Cropped around one cell · bone marrow smear · 250×250: 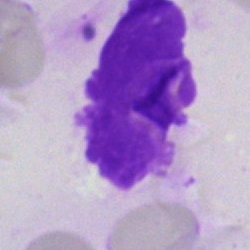
Morphological class — artefact.